Peripheral blood smear · 400×400
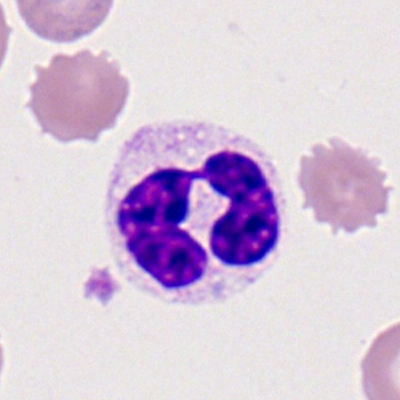
This is a segmented neutrophil.